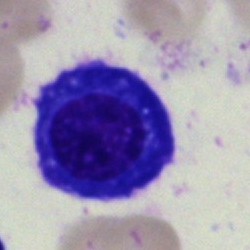
Bone marrow aspirate smear, cell at the center — plasma cell.